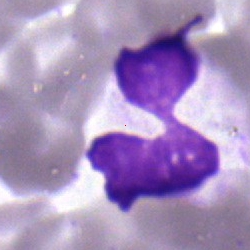

Bone marrow smear showing a polymorphonuclear neutrophil.